Bone marrow aspirate smear: 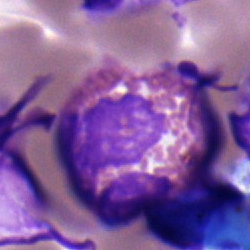An eosinophilic granulocyte.